Bone marrow smear — 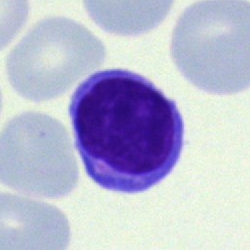
Showing a lymphocyte.